Bone marrow aspirate smear; May-Grünwald-Giemsa/Pappenheim stain: 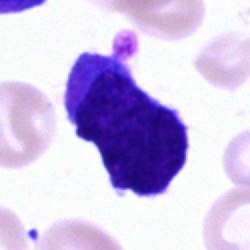

Specimen: bone marrow aspirate smear.
Cell type: blast.